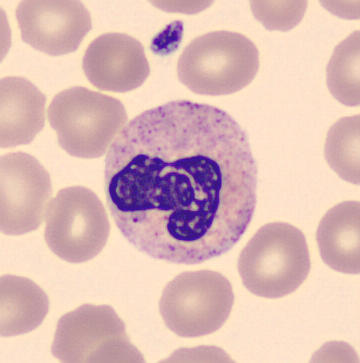Image: Peripheral blood film.

Q: Which cell type is shown here?
A: This is a segmented neutrophil.